Cell of interest centered in the field; bone marrow aspirate smear; 40× objective, oil immersion: 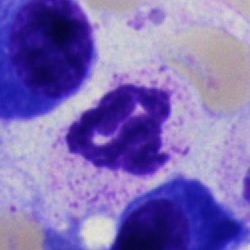

Cell type = segmented neutrophil.